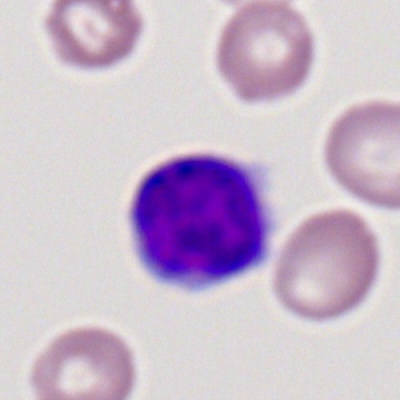
Specimen: peripheral blood film.
Cell type: typical lymphocyte.